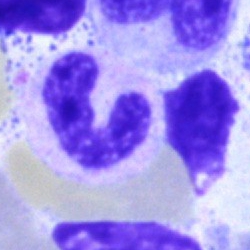 Specimen: bone marrow smear.
Cell: polymorphonuclear neutrophil.